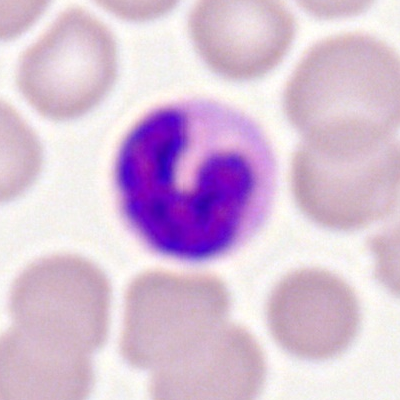Band neutrophil.